Bone marrow smear · field centered on one cell · image size 250×250
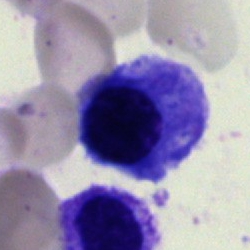Morphological class: normoblast.